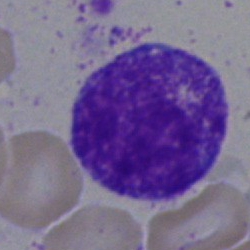Q: What is shown here?
A: It is a metamyelocyte.